MGG-stained. Bone marrow smear:
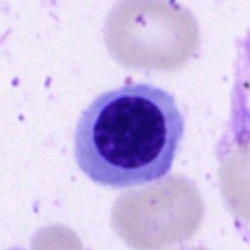 Morphological class = erythroblast.